Bone marrow smear
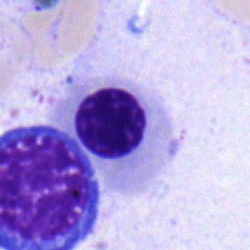
Q: What type of cell is this?
A: Nucleated red cell.